Bone marrow smear — 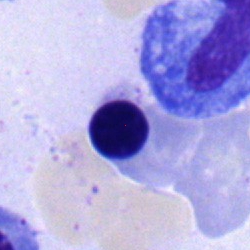 {"cell_type": "nucleated red blood cell"}